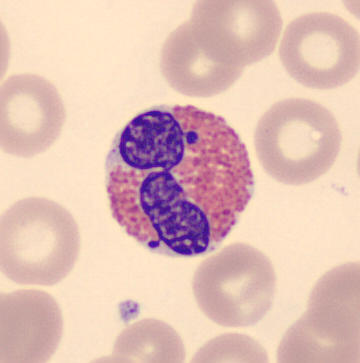Peripheral blood film.

The cell type is eosinophilic granulocyte.